Bone marrow smear:
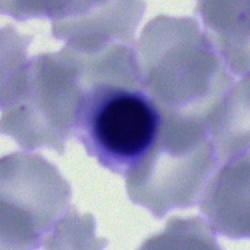 Q: What type of cell is this?
A: Normoblast.